Bone marrow aspirate smear:
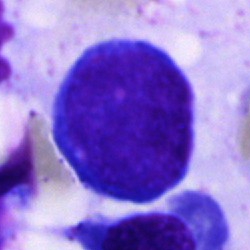
The cell shown is a proerythroblast.